Brightfield microscopy, 40× oil immersion. Bone marrow smear. May-Grünwald-Giemsa stain: 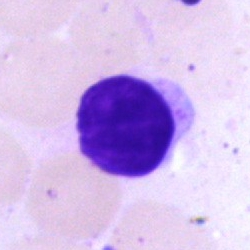Showing a lymphocyte.